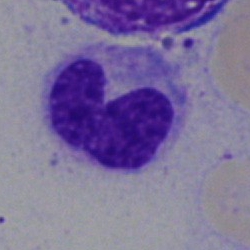A band-form neutrophil.